Bone marrow smear.
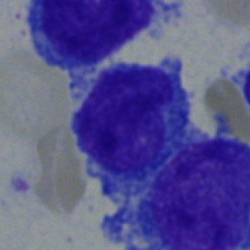

The cell type is lymphocyte.